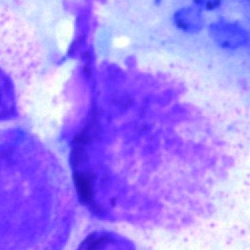

Morphology → artifact.